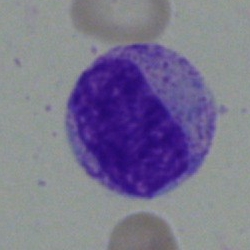
Myelocyte.